Bone marrow smear
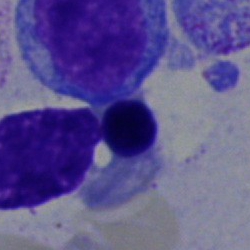
Q: Identify the cell.
A: This is an erythroblast.